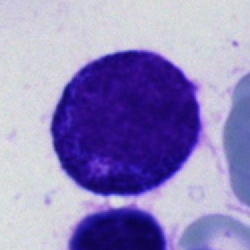 Morphology — unidentifiable cell.